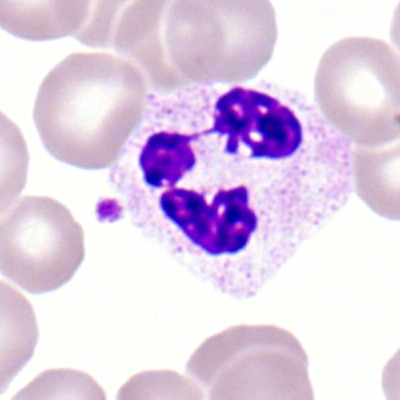
Q: What cell is this?
A: This is a neutrophil (segmented).